Romanowsky stain. Peripheral blood smear:
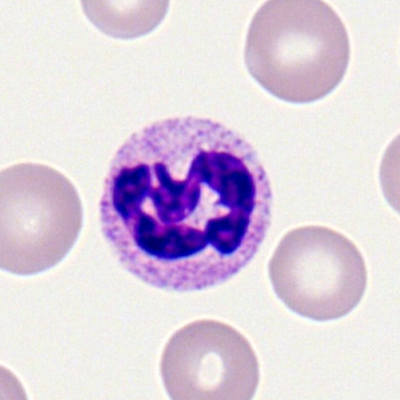 Specimen: peripheral blood smear.
Morphological class: neutrophil (segmented).
Lineage: myeloid.